Bone marrow aspirate smear. 250 by 250 pixels: 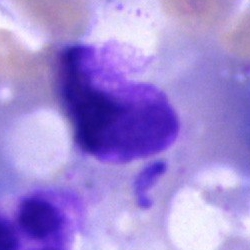 The cell is artefact.